Bone marrow aspirate smear:
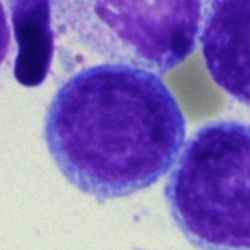

Q: What type of cell is this?
A: It is a blast cell.